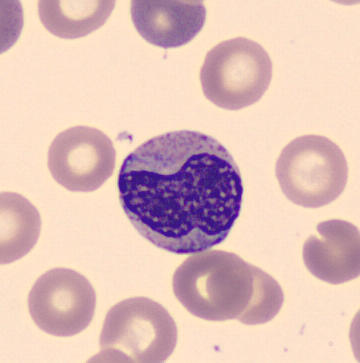

Cell type — metamyelocyte.